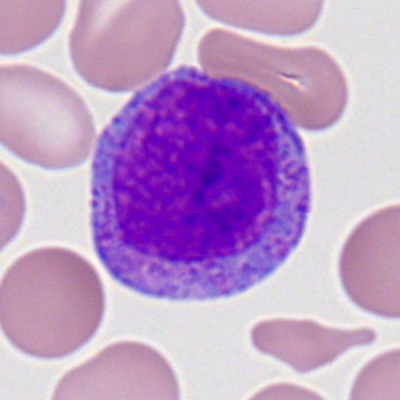

This is a myeloid blast.